Bone marrow aspirate smear.
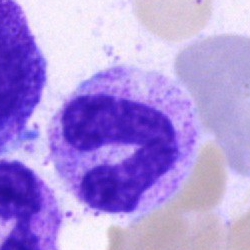
{"cell_type": "stab cell", "lineage": "myeloid"}